Bone marrow smear:
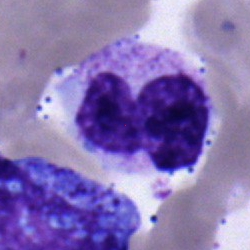
Impression — neutrophil (band).